Bone marrow smear · MGG-stained — 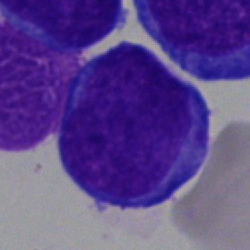The cell is blast.